Peripheral blood film
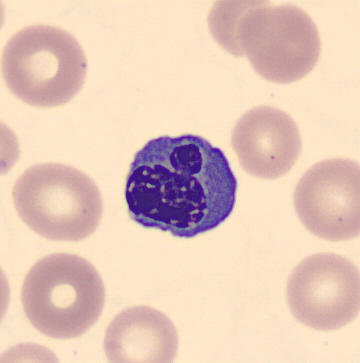 Impression — nucleated red blood cell.